Romanowsky stain. M8 digital microscope (Precipoint), 100× oil immersion. Peripheral blood smear: 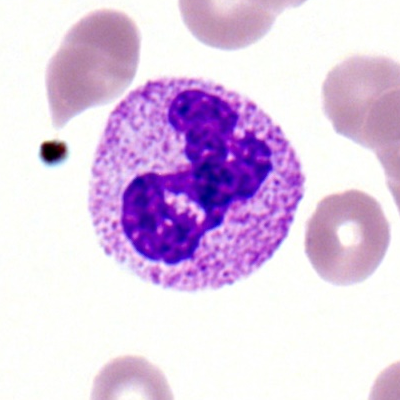 The cell shown is a neutrophil (segmented).